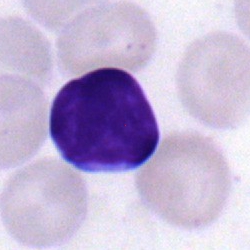
A lymphocyte on a bone marrow smear.